Image size 250×250. Bone marrow aspirate smear:
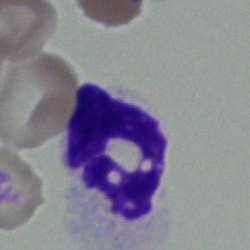

Specimen: bone marrow aspirate smear.
Morphological class: polymorphonuclear neutrophil.
Lineage: myeloid.